Peripheral blood film — 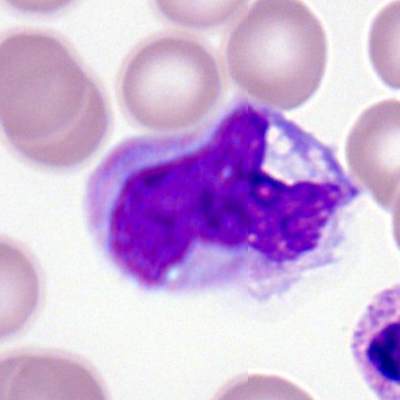Monocyte.